Bone marrow smear
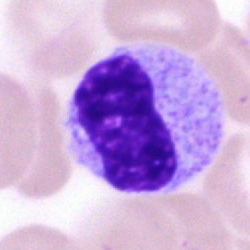

Q: What is shown here?
A: This is a metamyelocyte.